Bone marrow smear; 250×250 px
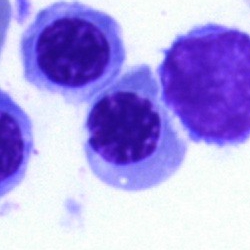Showing a normoblast.